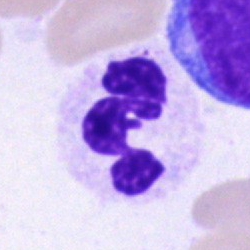

Specimen: bone marrow smear.
Morphological class: segmented neutrophil.
Lineage: myeloid.